Bone marrow aspirate smear — 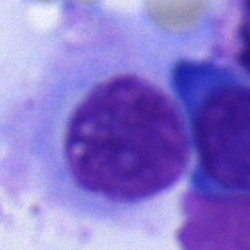
Q: What type of cell is this?
A: It is a plasmacyte.